Brightfield, 40× oil-immersion objective; bone marrow aspirate smear; field centered on one cell.
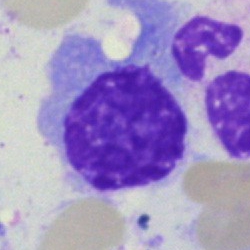

Showing an artifact.